Brightfield, 40× oil-immersion objective; Pappenheim-stained; bone marrow aspirate smear — 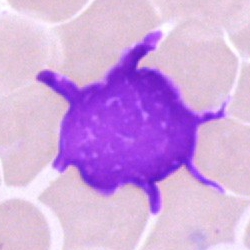 Q: What is shown here?
A: An artifact.